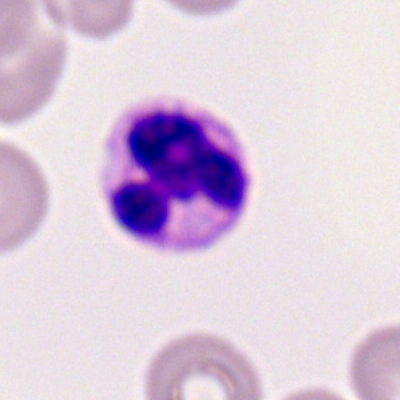
The cell shown is a neutrophil (segmented).